Field centered on one cell · bone marrow smear
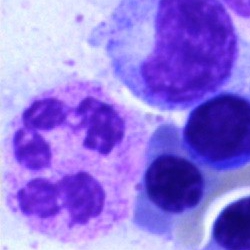
Neutrophil (segmented).